Bone marrow smear · cell of interest centered in the field.
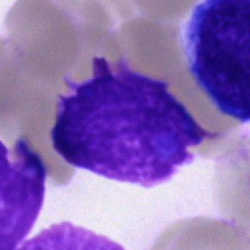
Cell = artifact.